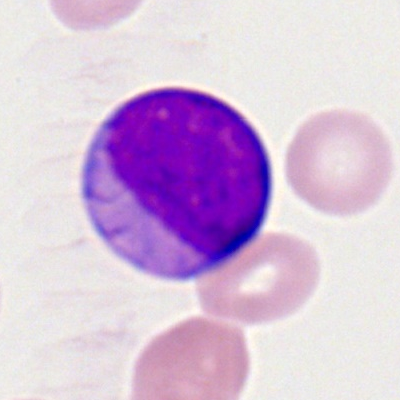Q: What type of cell is this?
A: A myeloblast.